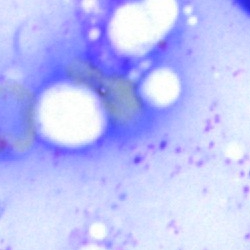

Impression → artifact.